Bone marrow aspirate smear:
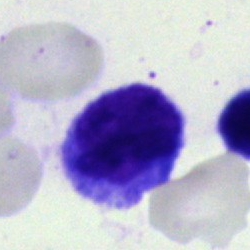
Specimen: bone marrow aspirate smear.
Cell: neutrophil (segmented).